Bone marrow aspirate smear: 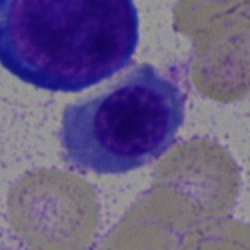Normoblast.